Bone marrow aspirate smear. May-Grünwald-Giemsa stain — 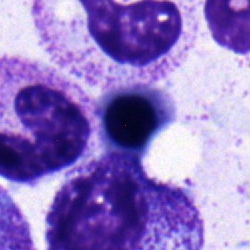
Q: What is shown here?
A: Normoblast.